Bone marrow smear · 250×250 px
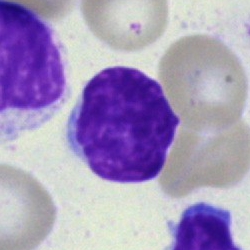Morphological class = lymphocyte.